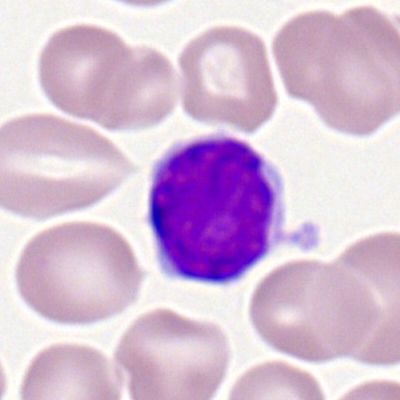Typical lymphocyte.